Bone marrow aspirate smear — 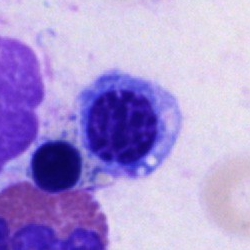

Cell type = nucleated red cell.